Bone marrow smear:
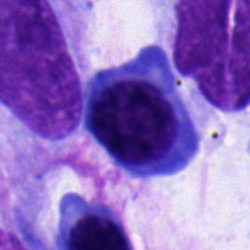
A nucleated red blood cell.